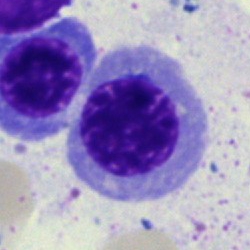

Classification = erythroblast.